Brightfield, 40× oil-immersion objective. Bone marrow smear:
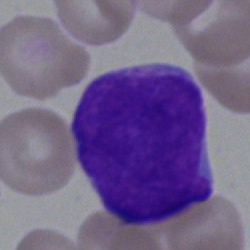 Morphological class — blast.